Bone marrow aspirate smear · image size 250×250 · 40× objective, oil immersion.
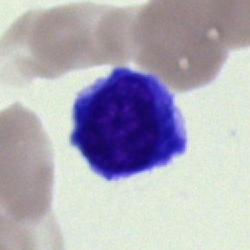
Cell type = nucleated red blood cell.